250×250 px · bone marrow smear
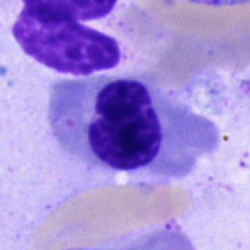
A nucleated red cell.